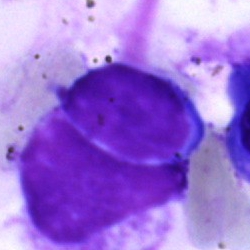 This is an artifact.